250 by 250 pixels · bone marrow aspirate smear
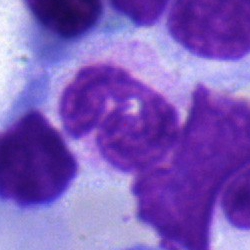

This is a polymorphonuclear neutrophil.